Bone marrow smear. MGG-stained:
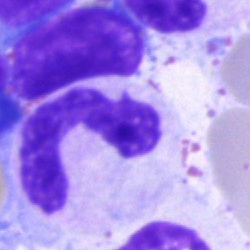 Specimen: bone marrow aspirate smear.
Morphological class: band-form neutrophil.